Brightfield microscopy, 40× oil immersion; bone marrow smear:
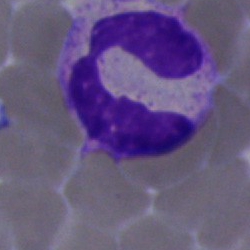
Cell type: segmented neutrophil.